40× oil immersion; bone marrow smear
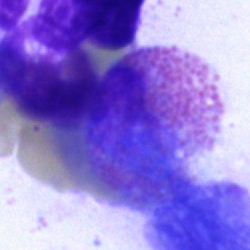

Classification: artifact.